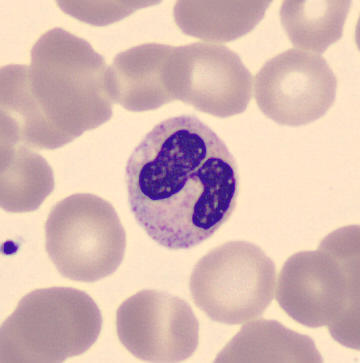
A polymorphonuclear neutrophil.
Image: Peripheral blood smear.